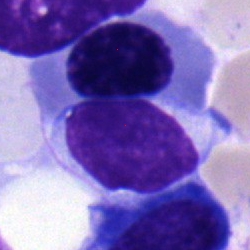 Bone marrow smear showing a lymphocyte.